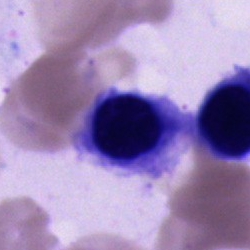 Morphological class — erythroblast.